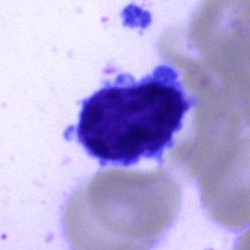
Classification: lymphocyte.